Bone marrow smear: 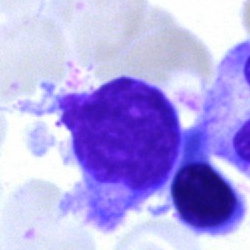
Cell: lymphocyte.